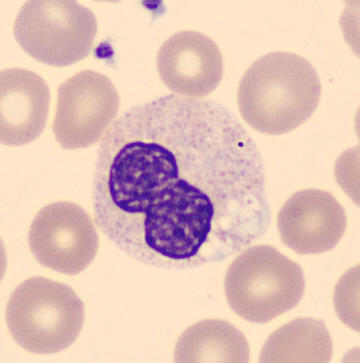

Classification = stab cell.